Bone marrow smear: 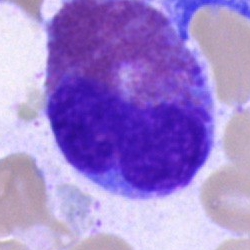
Morphology — eosinophilic granulocyte.